Pappenheim-stained; bone marrow smear:
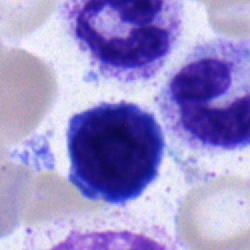
Showing a lymphocyte.